Bone marrow smear. Cell of interest centered in the field.
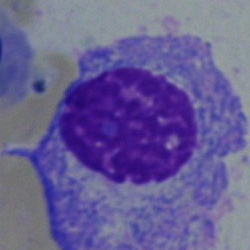 Showing a plasmacyte.